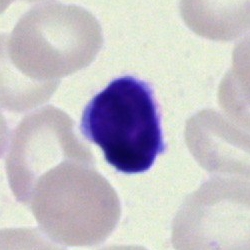

Cell at the center identified as a lymphocyte.